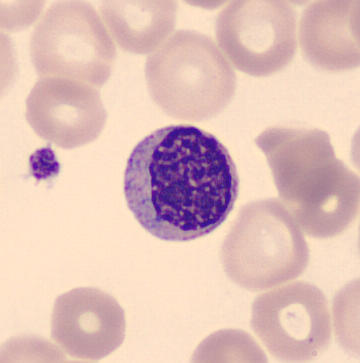Q: Which cell type is shown here?
A: A myelocyte.

Acquisition: Field centered on one cell; peripheral blood smear; image size 360×363.